Bone marrow aspirate smear. 250×250 px:
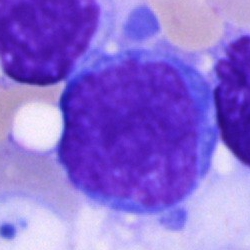This is a blast.